40× objective, oil immersion. 250×250 px. Bone marrow smear: 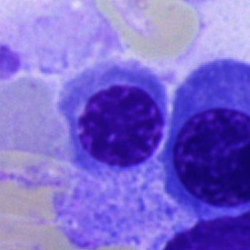

Cell — nucleated red cell.